Bone marrow smear. 40× oil immersion: 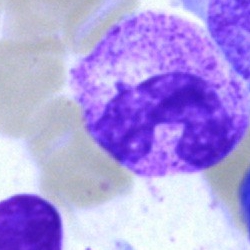
Q: What is shown here?
A: A band-form neutrophil.